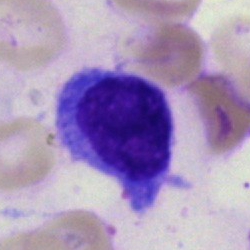 Cell = lymphocyte.